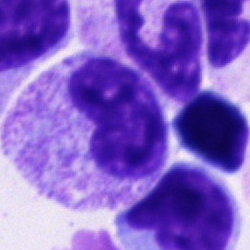
Morphology — metamyelocyte.